May-Grünwald-Giemsa stain; bone marrow aspirate smear: 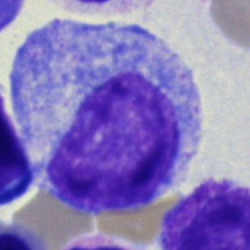
Specimen: bone marrow aspirate smear.
Cell type: progranulocyte.
Lineage: myeloid.